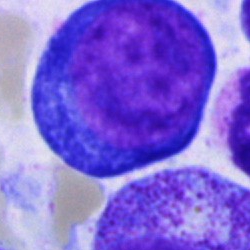Cell type = pronormoblast.